Bone marrow aspirate smear. May-Grünwald-Giemsa stain. Single-cell crop
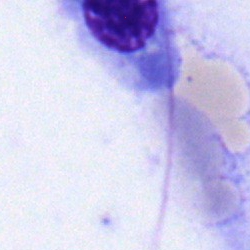A nucleated red blood cell.